Brightfield, 40× oil-immersion objective · 250×250 px · bone marrow smear.
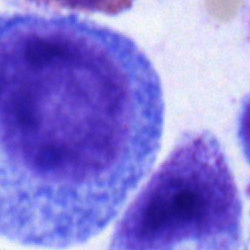

Morphology — progranulocyte.